Brightfield, 40× oil-immersion objective; bone marrow aspirate smear; May-Grünwald-Giemsa/Pappenheim stain
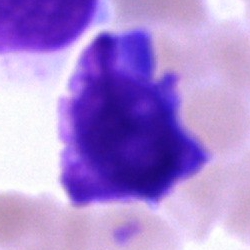Blast.